Bone marrow aspirate smear.
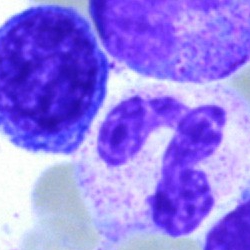 Specimen: bone marrow aspirate smear.
Morphological class: segmented neutrophil.
Lineage: myeloid.